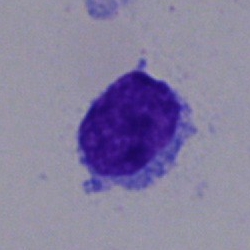
Specimen: bone marrow aspirate smear.
Morphological class: lymphocyte.
Lineage: lymphoid.